Bone marrow smear.
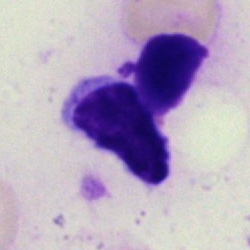
{"cell_type": "artifact"}